Field centered on one cell. Bone marrow aspirate smear. 250×250 — 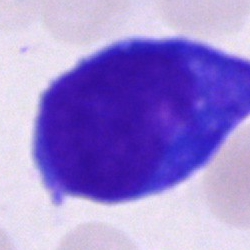Showing an unidentifiable cell.